Bone marrow aspirate smear.
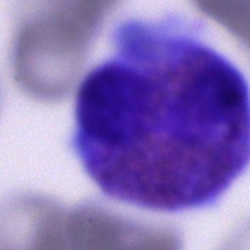This is an eosinophilic granulocyte.